250 by 250 pixels; bone marrow smear — 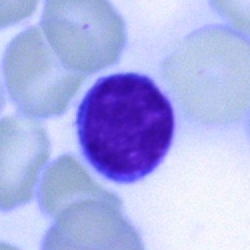Morphology — lymphocyte.